Bone marrow aspirate smear · brightfield microscopy, 40× oil immersion · field centered on one cell.
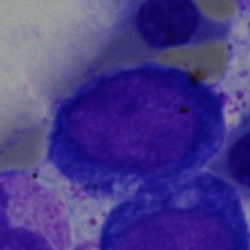
Cell type = nucleated red cell.